Bone marrow aspirate smear:
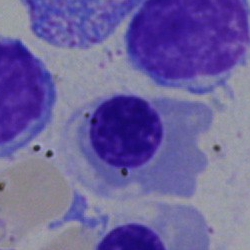 Q: Which cell type is shown here?
A: A nucleated red blood cell.